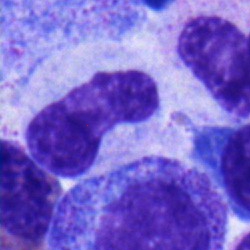The morphological class is band neutrophil.